M8 digital microscope (Precipoint), 100× oil immersion · 400×400 · peripheral blood film
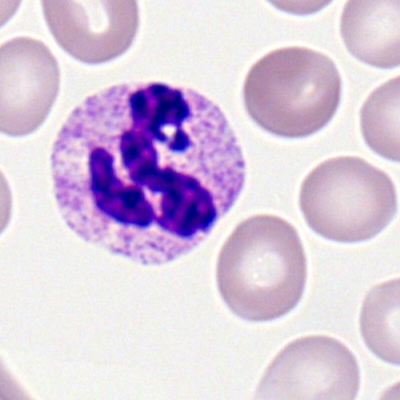Q: What cell is this?
A: This is a segmented neutrophil.